Bone marrow smear · cropped around one cell.
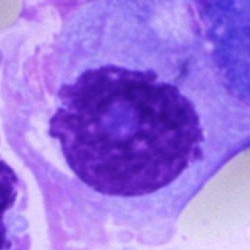

Classification: plasmacyte.